Bone marrow smear: 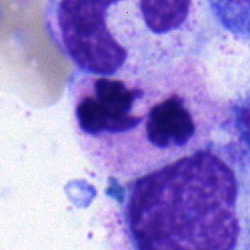The cell is polymorphonuclear neutrophil.